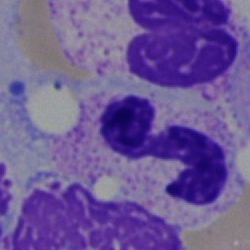 Specimen: bone marrow smear.
Morphological class: neutrophil (segmented).